Bone marrow aspirate smear: 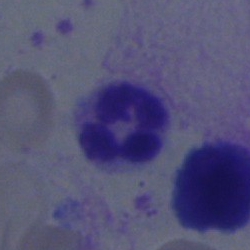 The cell shown is a neutrophil (segmented).